40× objective, oil immersion; bone marrow aspirate smear; 250 by 250 pixels — 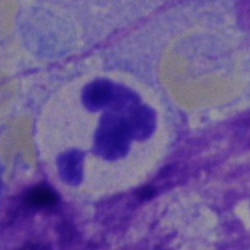 Specimen: bone marrow aspirate smear.
Cell type: segmented neutrophil.